Bone marrow aspirate smear — 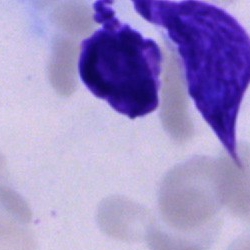 Morphology consistent with an artifact.